Brightfield, 40× oil-immersion objective; bone marrow aspirate smear; 250×250 px.
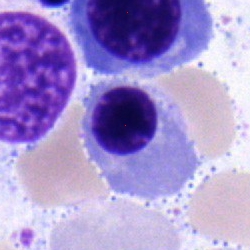Specimen: bone marrow smear.
Cell type: nucleated red blood cell.